Bone marrow smear — 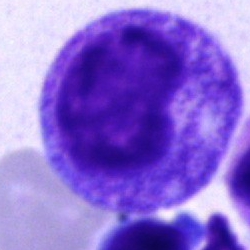

Cell = promyelocyte.